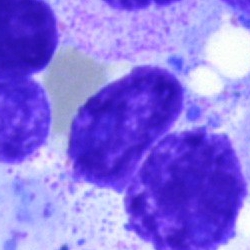
Q: What is shown here?
A: This is an artifact.